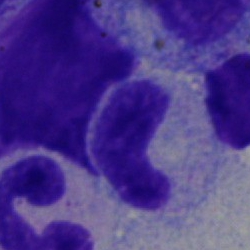 Q: What type of cell is this?
A: This is a stab cell.